Brightfield microscopy, 40× oil immersion. 250×250. Bone marrow smear
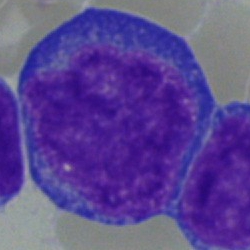A proerythroblast.